Bone marrow smear; cropped around one cell.
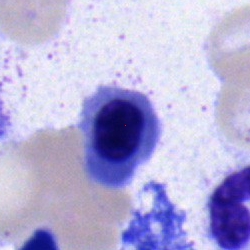

{"cell_type": "nucleated red blood cell"}